Bone marrow smear · May-Grünwald-Giemsa stain: 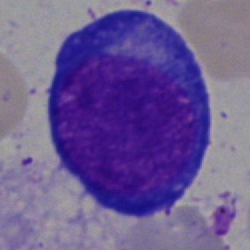 Morphological class — erythroblast.